Bone marrow smear: 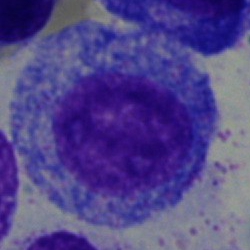 Morphology — progranulocyte.